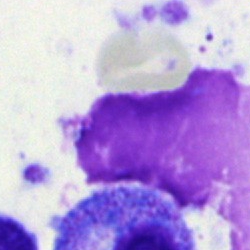

The cell shown is an artifact.